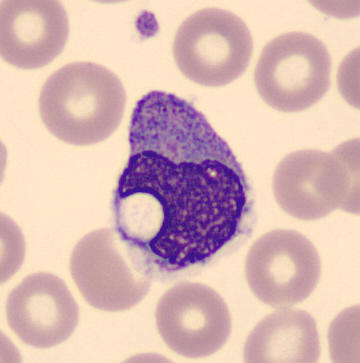
The cell shown is a monocyte.
Peripheral blood smear.